Bone marrow smear:
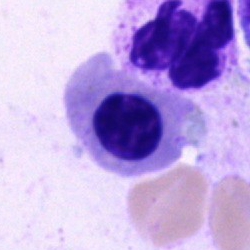

Morphology consistent with a nucleated red cell.